Bone marrow aspirate smear
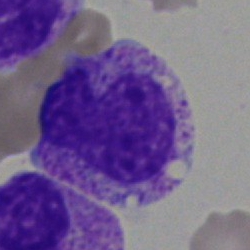

Classification: metamyelocyte.